Bone marrow smear: 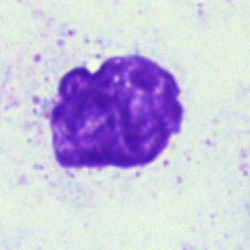 Morphology consistent with an artifact.